Romanowsky-type stain · peripheral blood film.
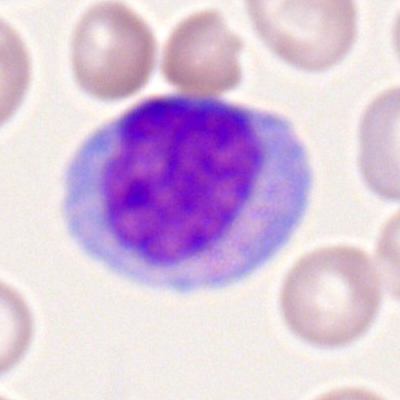 Classification: monocyte.